Bone marrow smear — 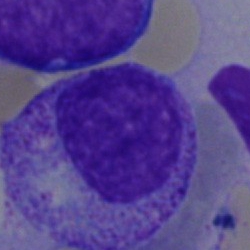Classification — myelocyte.